Cell of interest centered in the field; bone marrow aspirate smear:
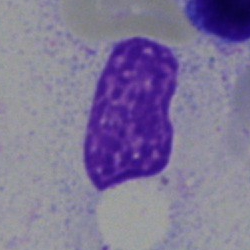

The cell shown is an artefact.